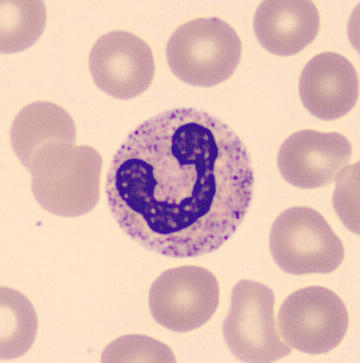
Cell = neutrophil (segmented).